Brightfield, 40× oil-immersion objective; bone marrow smear; 250 by 250 pixels.
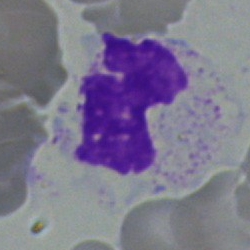

Specimen: bone marrow smear.
Cell type: segmented neutrophil.
Lineage: myeloid.